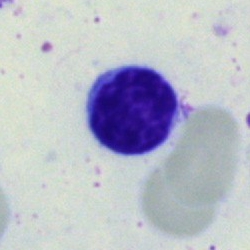
This is a lymphocyte.